Cell of interest centered in the field · bone marrow smear · 40× objective, oil immersion — 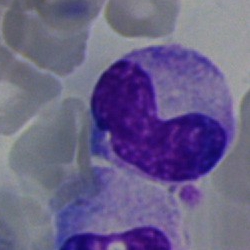 Cell at the center identified as a band neutrophil.